Bone marrow aspirate smear — 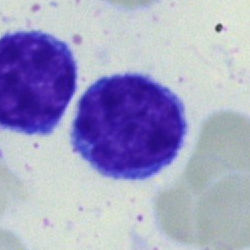 The cell type is lymphocyte.